Bone marrow smear. Pappenheim-stained: 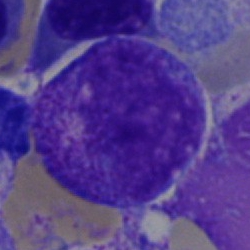

Q: Identify the cell.
A: A progranulocyte.